Bone marrow aspirate smear
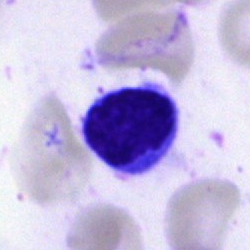

Specimen: bone marrow smear.
Cell type: lymphocyte.
Lineage: lymphoid.